May-Grünwald-Giemsa/Pappenheim stain; bone marrow smear; 40× oil immersion: 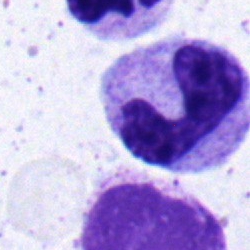 The morphological class is stab cell.